Bone marrow aspirate smear
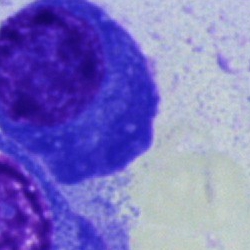
Morphology — plasma cell.